Bone marrow smear · 40× oil immersion · MGG-stained:
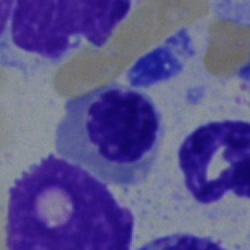

A nucleated red cell.